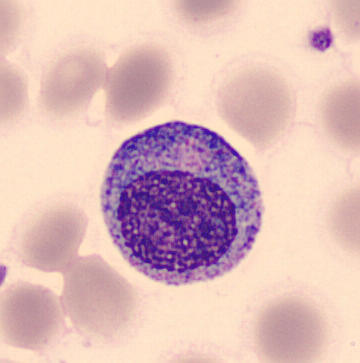

Impression — promyelocyte.